Brightfield microscopy, 40× oil immersion · bone marrow aspirate smear · 250×250 — 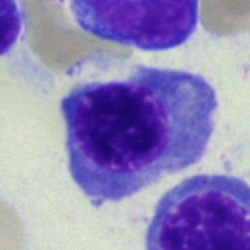 A nucleated red blood cell.